Bone marrow aspirate smear.
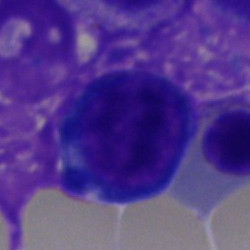 Impression → proerythroblast.